250×250; bone marrow aspirate smear
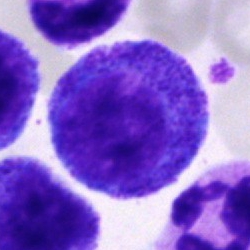
The cell is promyelocyte.